Bone marrow aspirate smear: 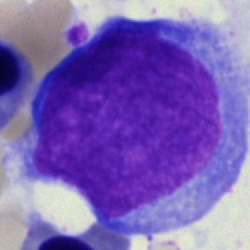Q: Which cell type is shown here?
A: Blast.